Pappenheim-stained. Bone marrow smear
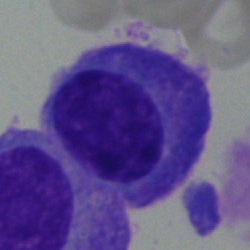 Cell: plasma cell.